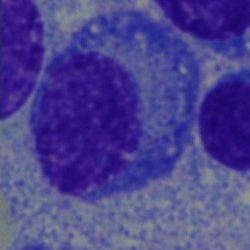 Q: What type of cell is this?
A: A plasmacyte.